Imaged on a CellaVision DM96 analyser; peripheral blood film
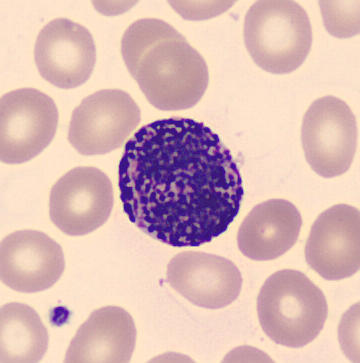Specimen: peripheral blood smear.
Cell: basophilic granulocyte.